Bone marrow smear. 40× oil immersion.
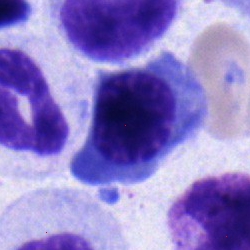
Cell type = nucleated red blood cell.